Bone marrow aspirate smear: 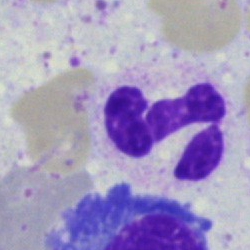
Neutrophil (segmented).